Bone marrow smear; Pappenheim-stained
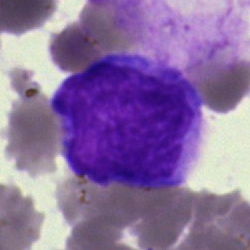Cell — artefact.